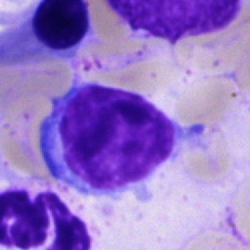A lymphocyte.